Bone marrow smear — 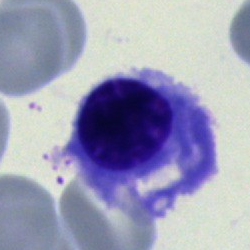 A nucleated red blood cell.